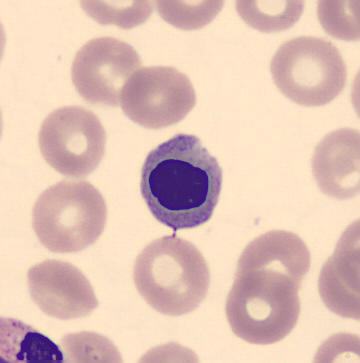This is a nucleated red blood cell.
CellaVision DM96; peripheral blood smear; MGG stain.